Bone marrow smear
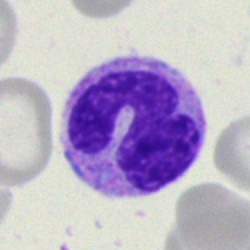
Band neutrophil.